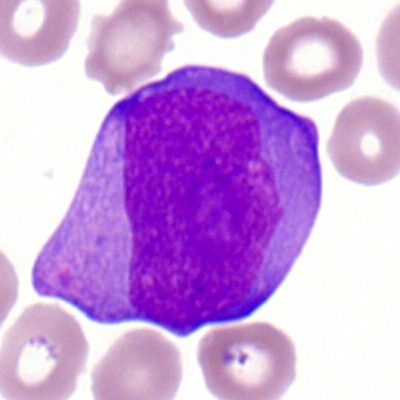 The morphological class is myeloblast.